Bone marrow smear:
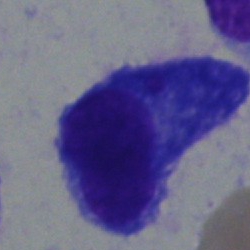 Showing a plasmacyte.